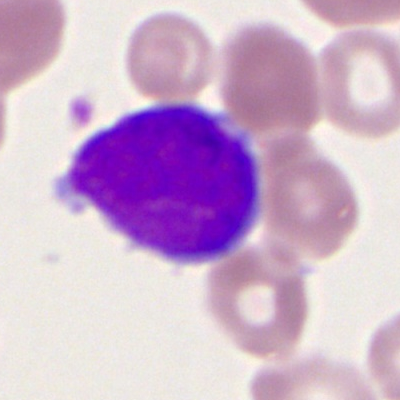 This is a myeloid blast.